Peripheral blood smear. Field centered on one cell: 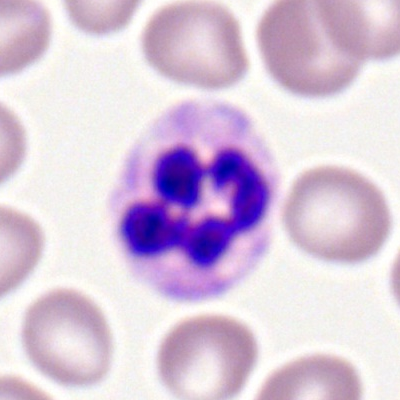The cell shown is a polymorphonuclear neutrophil.